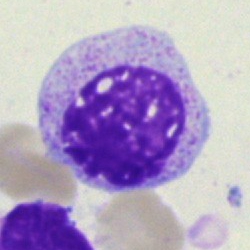The cell shown is a myelocyte.